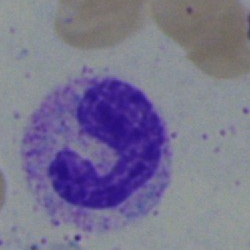

Specimen: bone marrow aspirate smear.
Morphological class: stab cell.
Lineage: myeloid.